Bone marrow aspirate smear: 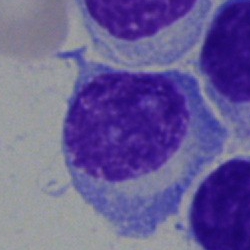 Q: What is the morphological classification of this cell?
A: This is a plasmacyte.